Brightfield microscopy, 40× oil immersion · image size 250×250 · bone marrow aspirate smear
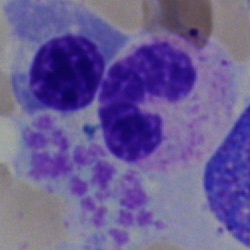 Impression → band neutrophil.